Bone marrow aspirate smear.
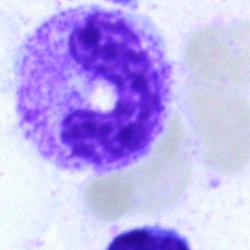
Cell = neutrophil (band).